Peripheral blood film — 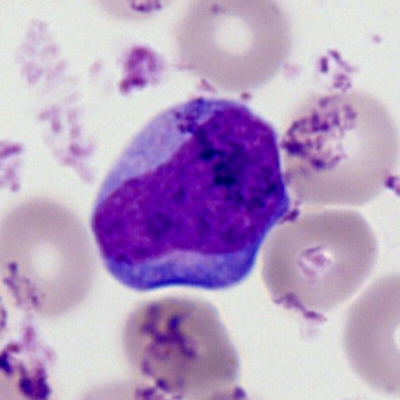Morphology — myeloblast.